Peripheral blood film — 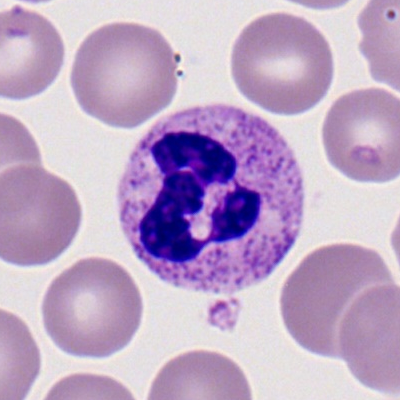

Q: What is shown here?
A: This is a polymorphonuclear neutrophil.